Peripheral blood film.
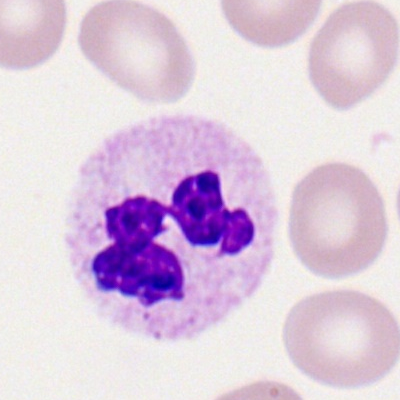
Specimen: peripheral blood smear.
Morphological class: neutrophil (segmented).